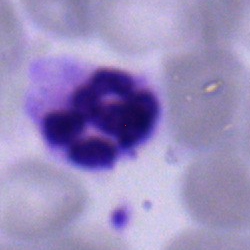Q: What type of cell is this?
A: Polymorphonuclear neutrophil.